Bone marrow aspirate smear; May-Grünwald-Giemsa/Pappenheim stain
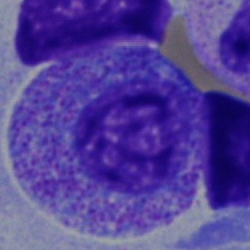 The cell shown is a myelocyte.